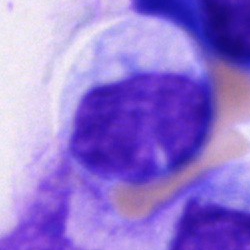
Q: What cell is this?
A: It is an unidentifiable cell.